Bone marrow smear
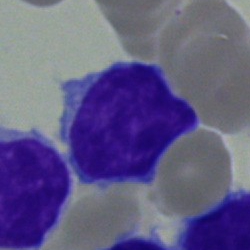
The cell shown is a lymphocyte.